Bone marrow smear · image size 250×250 · May-Grünwald-Giemsa/Pappenheim stain: 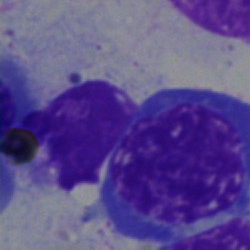Cell = normoblast.